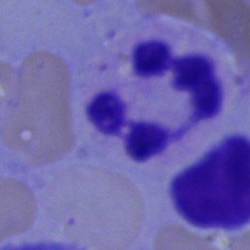

Cell type — segmented neutrophil.